Bone marrow aspirate smear
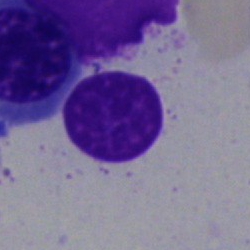Impression → lymphocyte.